Bone marrow aspirate smear — 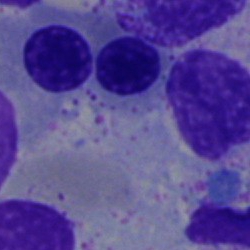 Impression → erythroblast.